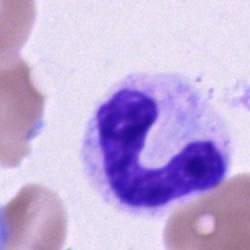

Q: What is the morphological classification of this cell?
A: It is a stab cell.